Bone marrow smear: 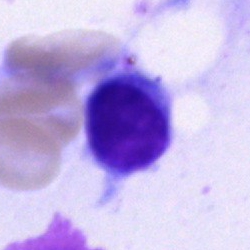This is a lymphocyte.